Bone marrow aspirate smear.
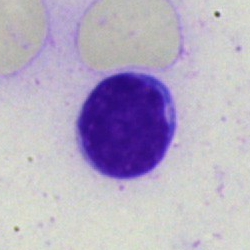
Q: What is shown here?
A: This is a lymphocyte.